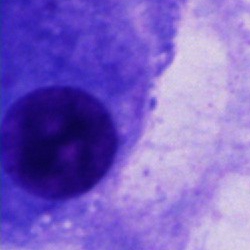 A cell not matching the other categories.